Bone marrow aspirate smear.
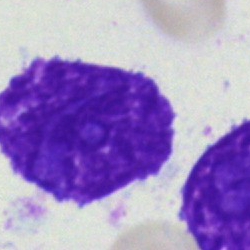
The morphological class is artefact.